Bone marrow smear — 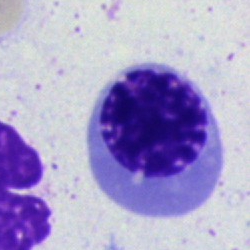
Classification: nucleated red cell.